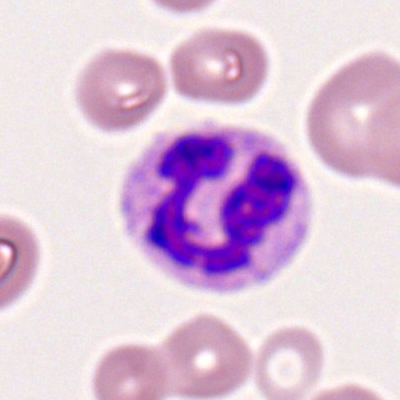
Q: What type of cell is this?
A: It is a segmented neutrophil.